Bone marrow smear: 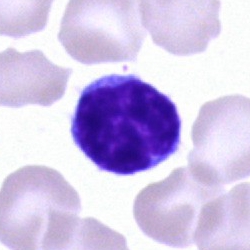

Cell: lymphocyte.